Peripheral blood smear.
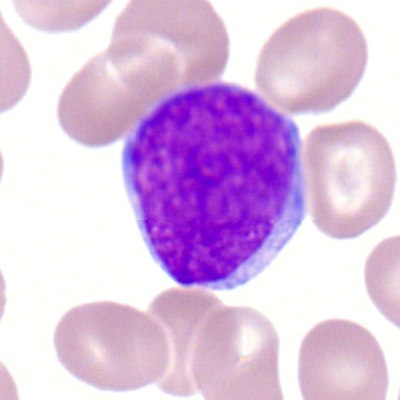
Cell at the center identified as a myeloblast.